Bone marrow aspirate smear — 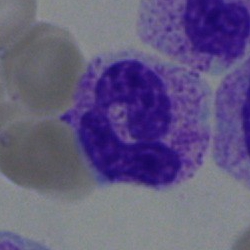Q: What is shown here?
A: It is a neutrophil (segmented).